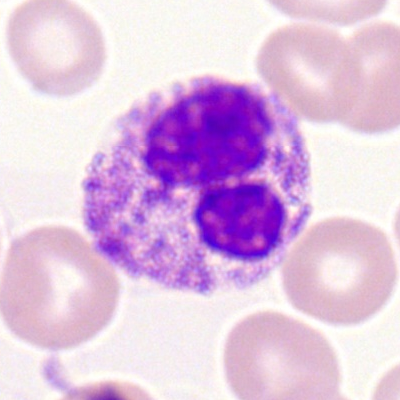

A segmented neutrophil on a peripheral blood smear.